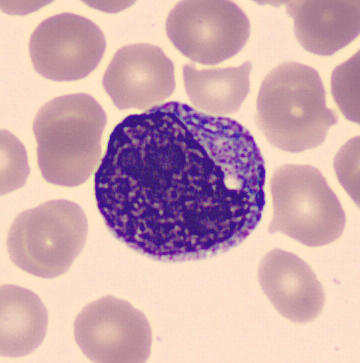
Classification = promyelocyte.